May-Grünwald-Giemsa stain · brightfield, 40× oil-immersion objective · bone marrow smear:
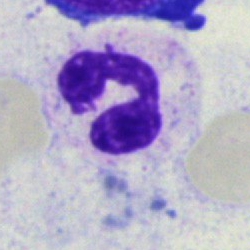 Morphology → polymorphonuclear neutrophil.